Field centered on one cell; bone marrow smear; May-Grünwald-Giemsa/Pappenheim stain — 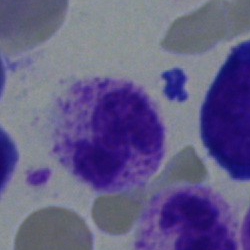
The classification is polymorphonuclear neutrophil.